Bone marrow smear: 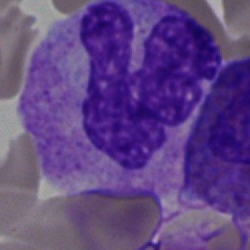 Neutrophil (segmented).